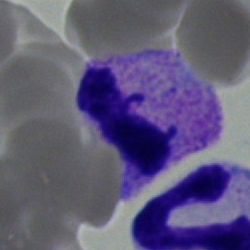

Bone marrow smear showing a neutrophil (segmented).